Bone marrow smear: 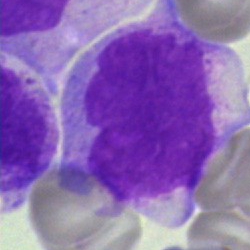 Classification: blast.